Bone marrow smear; brightfield microscopy, 40× oil immersion
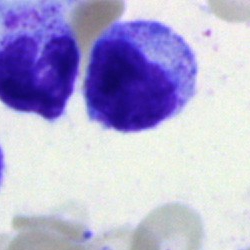

Cell at the center identified as a myelocyte.